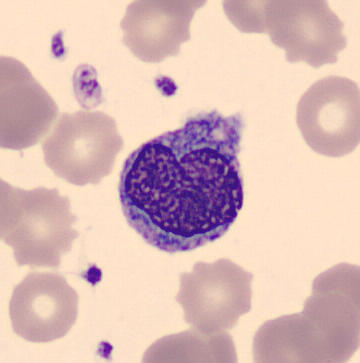

Preparation: Peripheral blood smear · 360 by 363 pixels. Impression → monocyte.